Bone marrow aspirate smear: 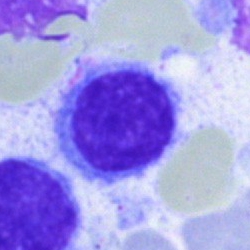 The cell type is hairy cell.